Bone marrow aspirate smear. May-Grünwald-Giemsa stain: 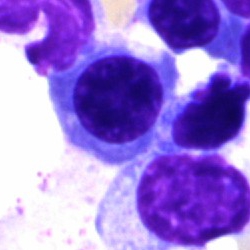
Q: Which cell type is shown here?
A: A nucleated red blood cell.